Bone marrow aspirate smear — 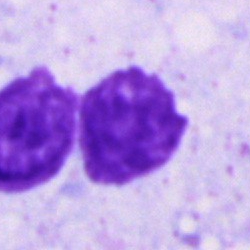
Impression → artifact.